Bone marrow aspirate smear.
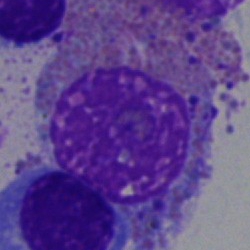Q: What type of cell is this?
A: This is an eosinophilic granulocyte.